Field centered on one cell · peripheral blood smear · Romanowsky stain:
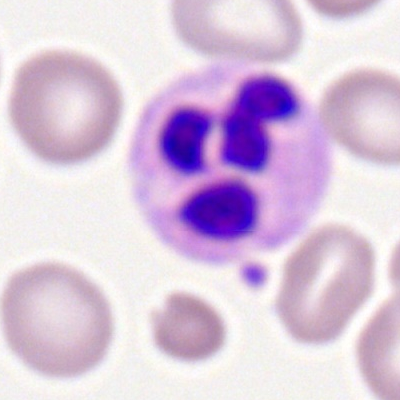 Specimen: peripheral blood smear.
Morphological class: polymorphonuclear neutrophil.